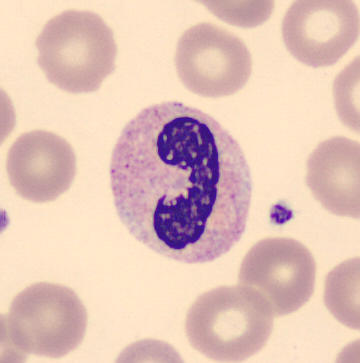

Classification: stab cell. CellaVision DM96 digital cell image · peripheral blood smear.